Brightfield, 100× oil-immersion objective; peripheral blood film; field centered on one cell.
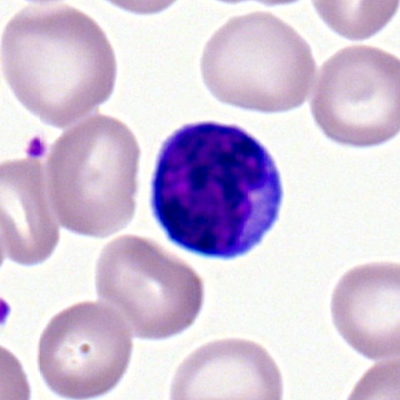Classification — typical lymphocyte.